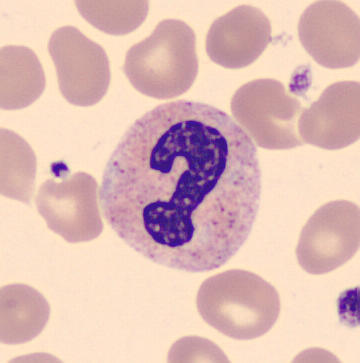

Cell type: polymorphonuclear neutrophil.